Cropped around one cell. Bone marrow smear
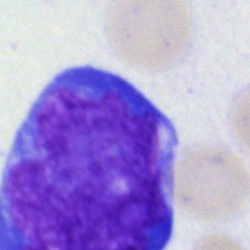
Q: What type of cell is this?
A: Lymphocyte (immature).